250×250 px; bone marrow aspirate smear; brightfield microscopy, 40× oil immersion — 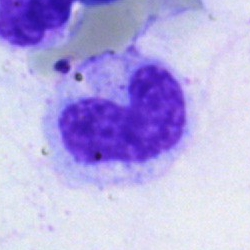 Morphology consistent with a stab cell.